Bone marrow aspirate smear: 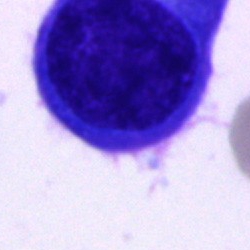

Q: What is the morphological classification of this cell?
A: Plasma cell.